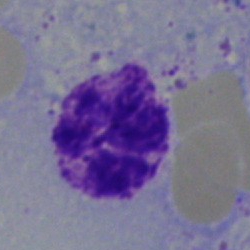 Q: Which cell type is shown here?
A: This is a basophil.